Bone marrow aspirate smear — 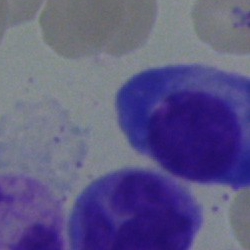Impression — plasma cell.